Bone marrow aspirate smear — 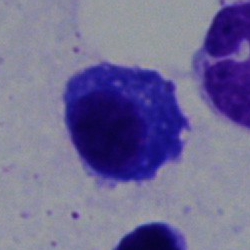

Q: Identify the cell.
A: A plasma cell.